Romanowsky stain · peripheral blood film: 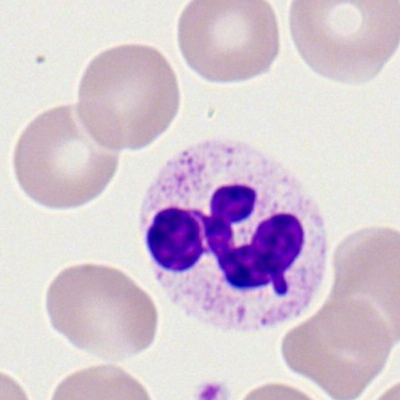Impression → polymorphonuclear neutrophil.